May-Grünwald-Giemsa/Pappenheim stain · brightfield microscopy, 40× oil immersion · bone marrow smear: 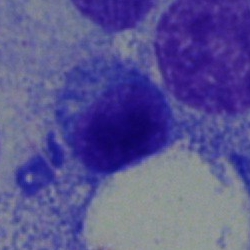Plasmacyte.